Bone marrow aspirate smear; Pappenheim-stained:
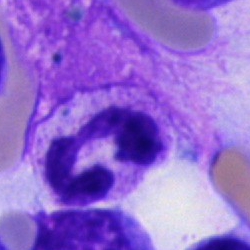Cell at the center identified as a neutrophil (segmented).